Peripheral blood smear.
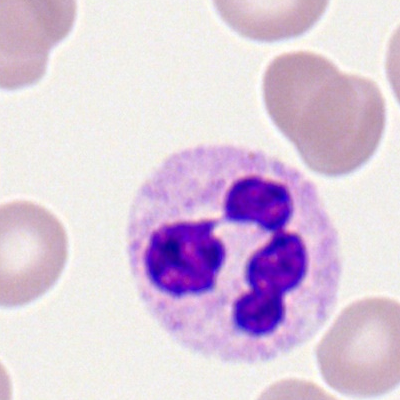 The cell is polymorphonuclear neutrophil.